40× oil immersion · bone marrow smear · May-Grünwald-Giemsa stain:
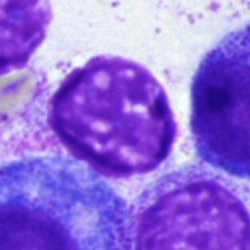 {"cell_type": "artefact"}